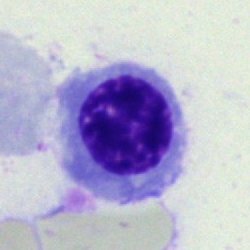

A nucleated red cell on a bone marrow smear.